Bone marrow smear. Pappenheim-stained: 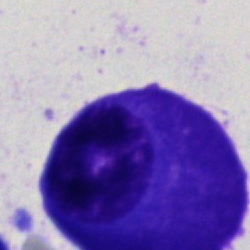

Morphology consistent with a plasma cell.